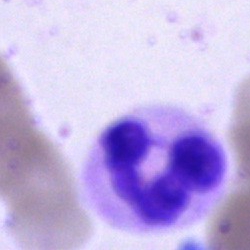A segmented neutrophil.